Bone marrow aspirate smear — 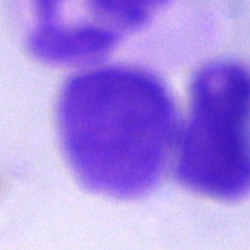

{"cell_type": "artifact"}